Bone marrow smear
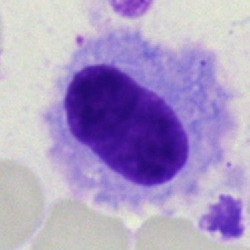The morphological class is hairy cell.